Bone marrow aspirate smear:
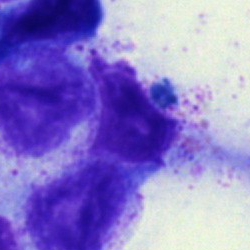A myelocyte.